Image size 250×250. Bone marrow aspirate smear — 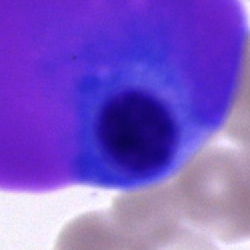 Plasma cell.